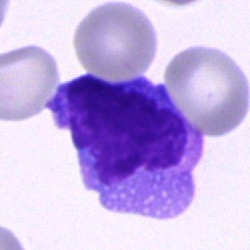Q: What is shown here?
A: Blast cell.